400 by 400 pixels · peripheral blood smear
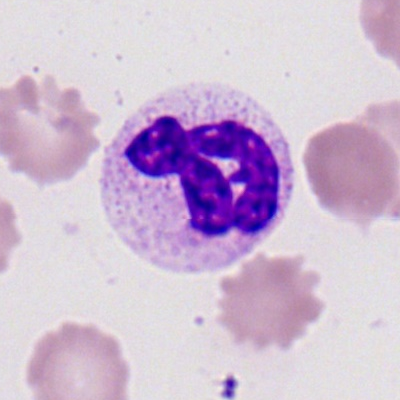Q: What cell is this?
A: A polymorphonuclear neutrophil.